Bone marrow aspirate smear.
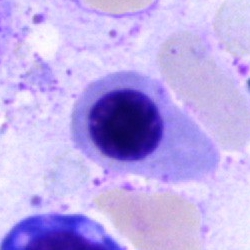 Showing a normoblast.